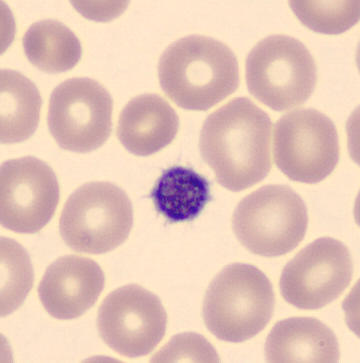Impression → platelet (thrombocyte).
Peripheral blood smear.